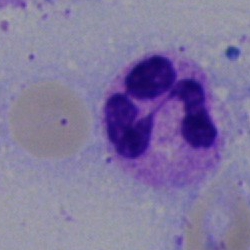Q: What type of cell is this?
A: This is a polymorphonuclear neutrophil.